Cropped around one cell. Bone marrow smear: 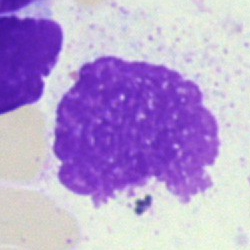The cell is artefact.